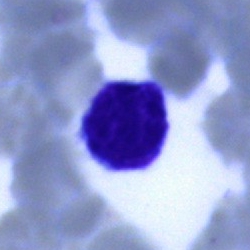
Q: What is shown here?
A: A lymphocyte.